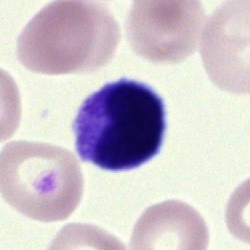

Specimen: bone marrow smear.
Cell: lymphocyte.
Lineage: lymphoid.